40× objective, oil immersion. Bone marrow smear: 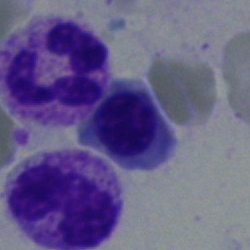 The cell shown is a neutrophil (segmented).